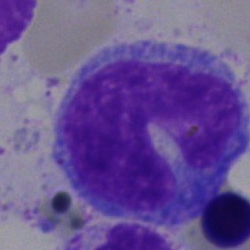
Cell at the center identified as a monocyte.